Bone marrow aspirate smear.
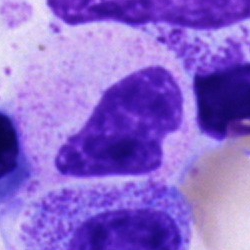
Unidentifiable cell.